Bone marrow smear.
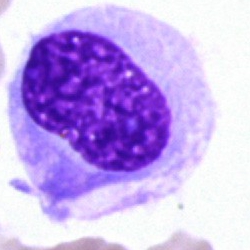
Classification — hairy cell.